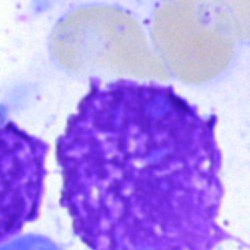Artifact.